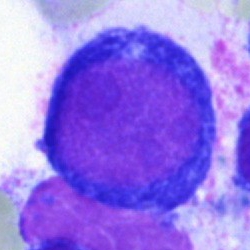Specimen: bone marrow aspirate smear.
Cell type: pronormoblast.
Lineage: erythroid.